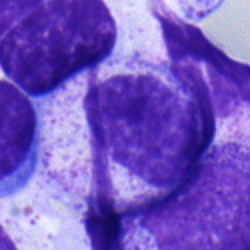
Impression → myelocyte.